Bone marrow aspirate smear; 250×250
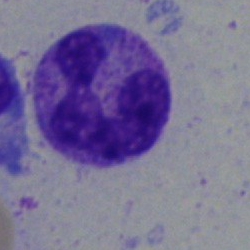
This is a neutrophil (segmented).